Bone marrow smear · brightfield microscopy, 40× oil immersion — 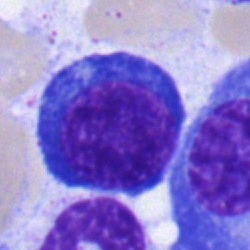A pronormoblast.